250 by 250 pixels; bone marrow aspirate smear:
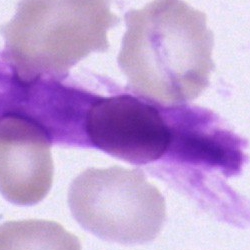

Morphological class — artefact.